Peripheral blood film. Cell of interest centered in the field — 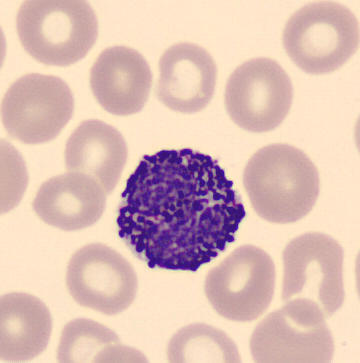

The classification is basophilic granulocyte.